Bone marrow smear.
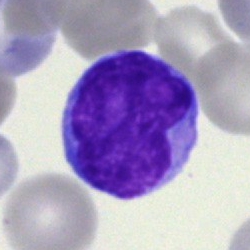 The cell shown is a blast.